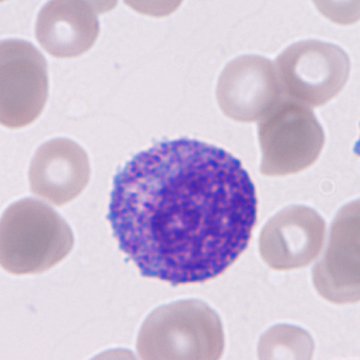Granulocyte precursor.